Cropped around one cell · bone marrow smear:
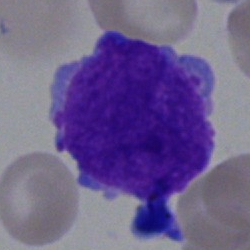

Q: What type of cell is this?
A: A blast.